Bone marrow aspirate smear. 250 by 250 pixels. Field centered on one cell
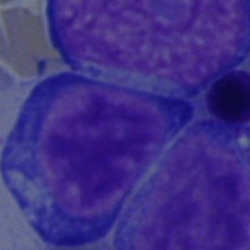
Specimen: bone marrow smear.
Morphological class: pronormoblast.
Lineage: erythroid.